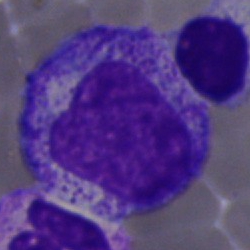

Cell: progranulocyte.